May-Grünwald-Giemsa/Pappenheim stain · bone marrow smear · 40× objective, oil immersion:
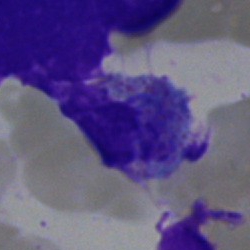 Morphology consistent with an artefact.